Bone marrow aspirate smear.
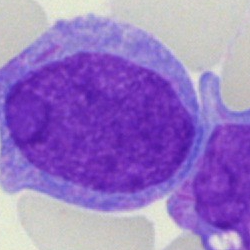This is a blast.